Bone marrow aspirate smear:
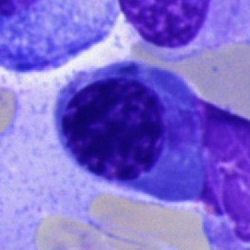
Morphology consistent with a nucleated red blood cell.